Bone marrow aspirate smear; MGG-stained; field centered on one cell — 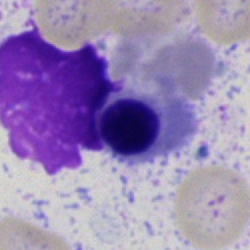Morphology → erythroblast.